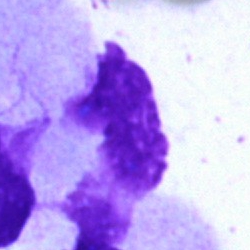
Q: What is shown here?
A: Artefact.